Bone marrow smear.
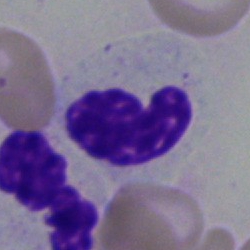 Specimen: bone marrow smear.
Morphological class: segmented neutrophil.